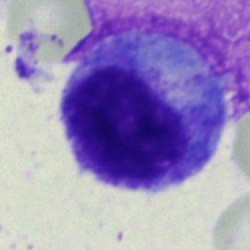
Cell = promyelocyte.